40× objective, oil immersion. Image size 250×250. Bone marrow aspirate smear — 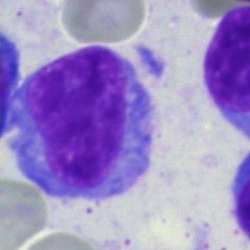 Specimen: bone marrow aspirate smear.
Classification: plasmacyte.